Single-cell crop. Bone marrow smear — 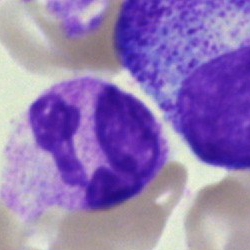A neutrophil (segmented).